Bone marrow aspirate smear — 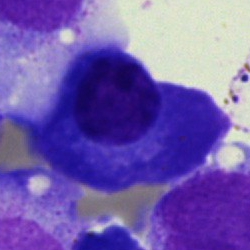 Morphology consistent with a plasmacyte.